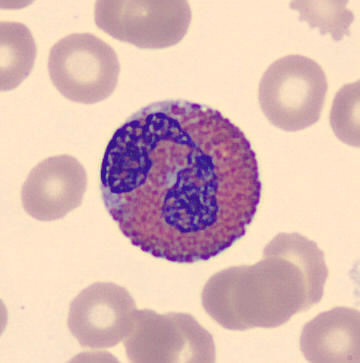Identified as an eosinophil.